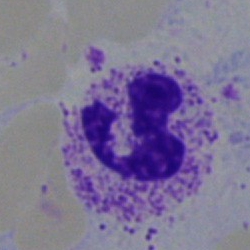

The cell shown is a polymorphonuclear neutrophil.